Bone marrow aspirate smear — 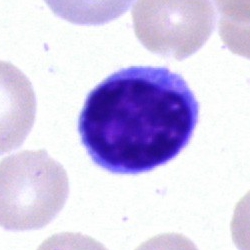Lymphocyte.